Bone marrow aspirate smear:
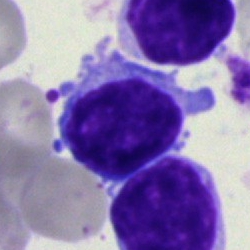 Cell at the center identified as a lymphocyte.